Pappenheim-stained; bone marrow aspirate smear; 250×250 px — 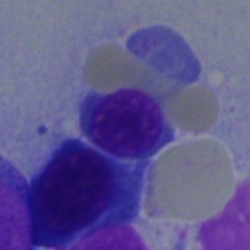

Morphology — lymphocyte.